Peripheral blood film: 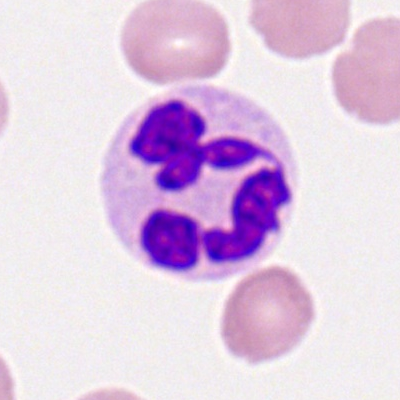

Morphology consistent with a polymorphonuclear neutrophil.